Brightfield, 40× oil-immersion objective · May-Grünwald-Giemsa stain · bone marrow aspirate smear — 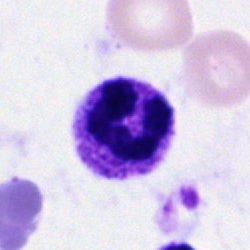
Segmented neutrophil.